Peripheral blood film.
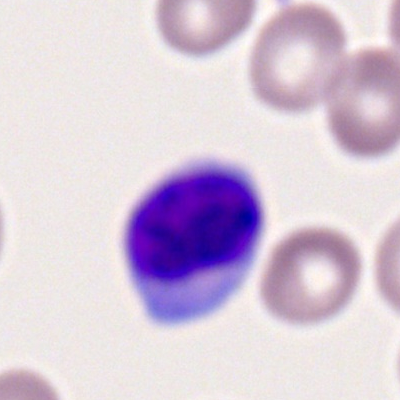

The cell type is typical lymphocyte.